Bone marrow smear — 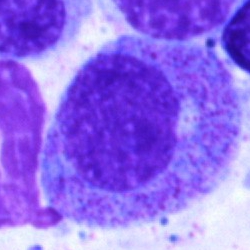
Specimen: bone marrow smear.
Cell type: myelocyte.
Lineage: myeloid.